Bone marrow aspirate smear. Pappenheim-stained
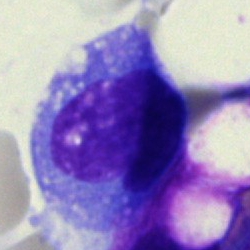 Classification — monocyte.